Field centered on one cell · bone marrow smear:
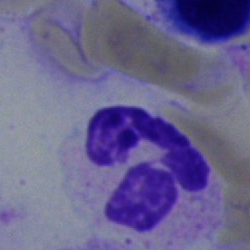 The classification is neutrophil (segmented).